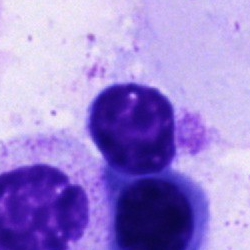
Classification: unidentifiable cell.